May-Grünwald-Giemsa/Pappenheim stain; bone marrow smear
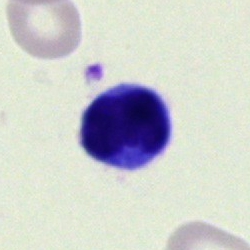
Cell type: lymphocyte.